Bone marrow smear.
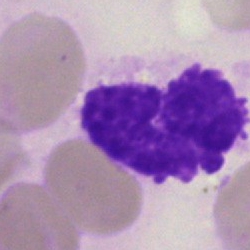

Showing an artifact.